Bone marrow smear — 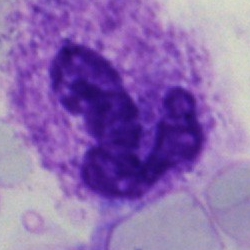 Classification: polymorphonuclear neutrophil.